Bone marrow aspirate smear:
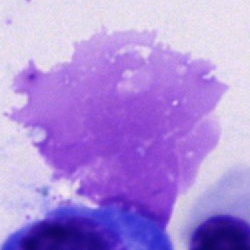
Artifact.